Bone marrow aspirate smear:
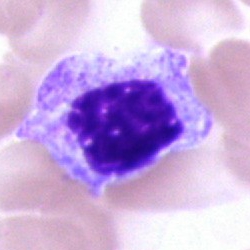

This is an unidentifiable cell.